Field centered on one cell; bone marrow aspirate smear: 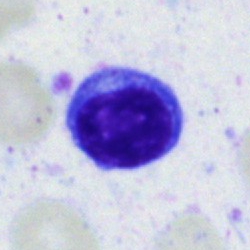
Showing a lymphocyte.